May-Grünwald-Giemsa stain; bone marrow aspirate smear
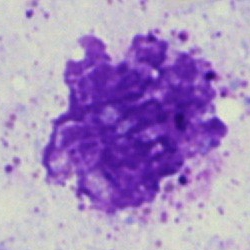
{"cell_type": "artefact"}